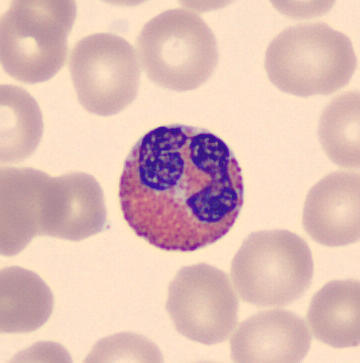

May-Grünwald-Giemsa-stained · peripheral blood smear · 360×363.
The classification is eosinophilic granulocyte.